Bone marrow aspirate smear · brightfield, 40× oil-immersion objective.
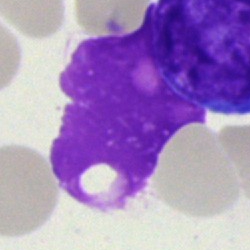
Q: What is shown here?
A: It is an artefact.